Bone marrow aspirate smear; MGG-stained:
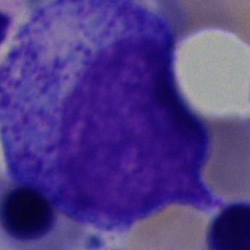
Progranulocyte.